Bone marrow aspirate smear; single-cell crop; 250 by 250 pixels — 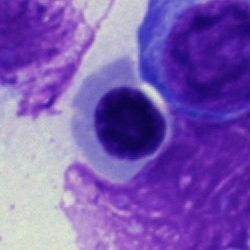Specimen: bone marrow smear.
Cell type: normoblast.
Lineage: erythroid.